Bone marrow smear: 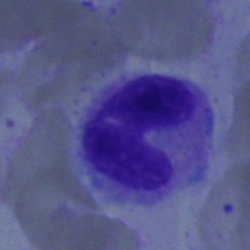
Specimen: bone marrow smear.
Cell: band-form neutrophil.
Lineage: myeloid.